Bone marrow smear; single-cell crop.
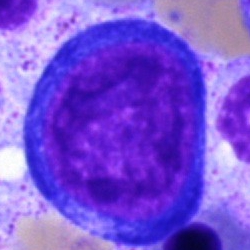

The cell is proerythroblast.